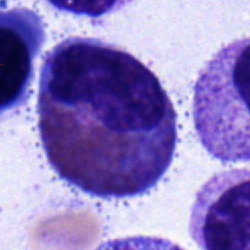Morphology consistent with an eosinophilic granulocyte.